Bone marrow aspirate smear
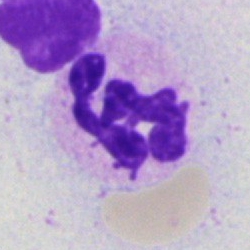

Q: What cell is this?
A: Polymorphonuclear neutrophil.